Bone marrow aspirate smear
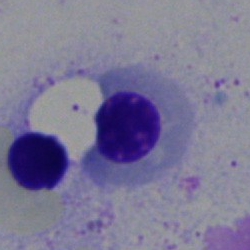

Impression — erythroblast.